Bone marrow aspirate smear
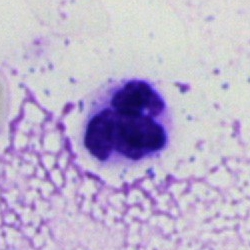Showing a polymorphonuclear neutrophil.